40× objective, oil immersion; 250×250; bone marrow smear
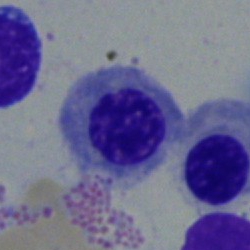
This is an erythroblast.